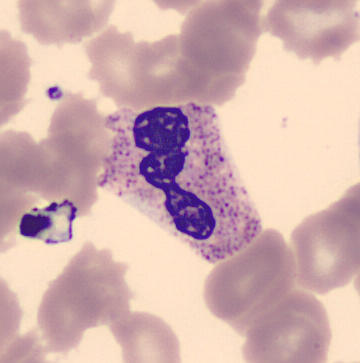 Cell type — polymorphonuclear neutrophil. MGG-stained · peripheral blood film.